Bone marrow smear
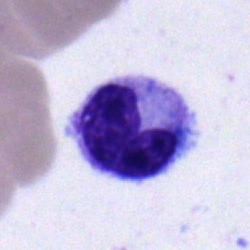
{"cell_type": "metamyelocyte", "lineage": "myeloid"}